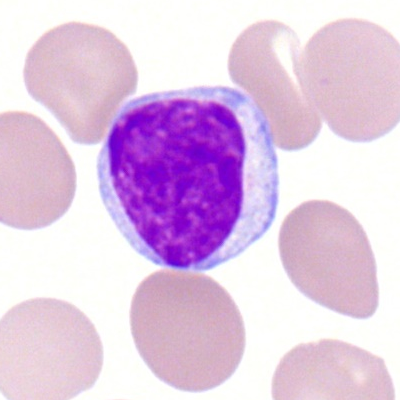
Cell at the center identified as a lymphocyte.